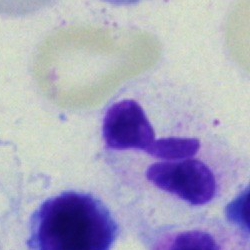Single-cell crop from a bone marrow smear: polymorphonuclear neutrophil.